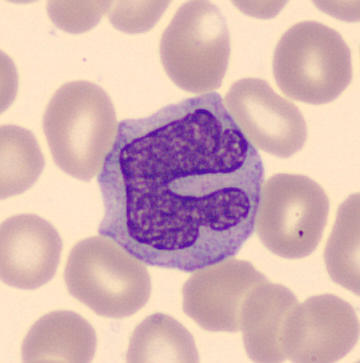 Image: 360 by 363 pixels · peripheral blood smear.

Classification: monocyte.